Single-cell crop · bone marrow aspirate smear · image size 250×250.
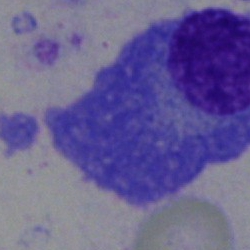 Specimen: bone marrow aspirate smear.
Classification: plasma cell.
Lineage: lymphoid.